Bone marrow smear · cell of interest centered in the field:
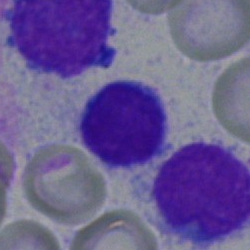
The classification is lymphocyte.